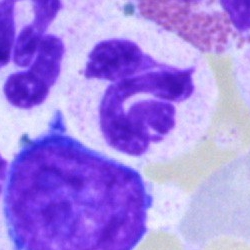

A polymorphonuclear neutrophil on a bone marrow smear.